Bone marrow smear
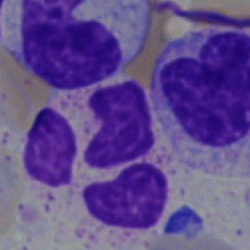
Impression — segmented neutrophil.